250×250 px. Bone marrow smear.
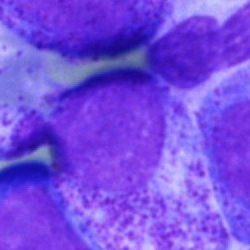

Q: What cell is this?
A: This is a myelocyte.